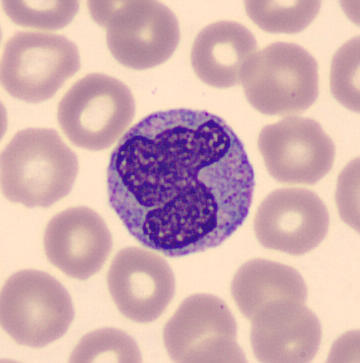

Image: Peripheral blood smear. Morphological class = monocyte.